Brightfield microscopy, 40× oil immersion. Bone marrow smear — 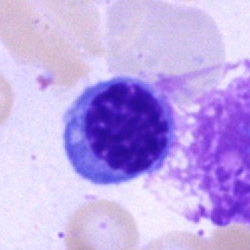Cell at the center identified as an erythroblast.